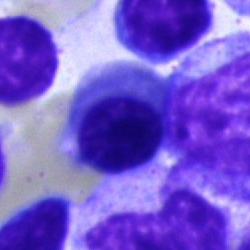 Q: Which cell type is shown here?
A: This is an erythroblast.